Bone marrow smear
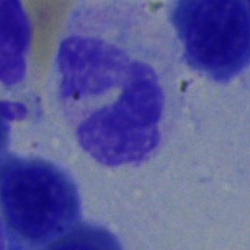
The morphological class is segmented neutrophil.